Bone marrow aspirate smear
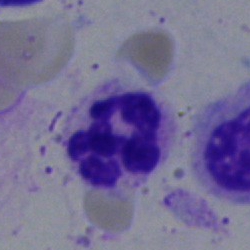Cell at the center identified as a polymorphonuclear neutrophil.